Bone marrow aspirate smear:
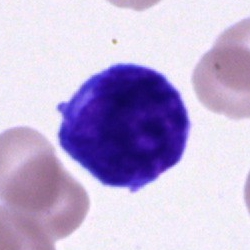

Specimen: bone marrow smear.
Classification: unidentifiable cell.